Bone marrow aspirate smear. 40× oil immersion — 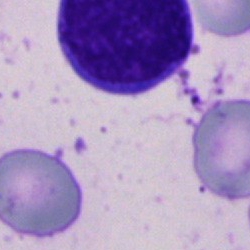
Classification: artefact.